250 by 250 pixels. Bone marrow aspirate smear. Cell of interest centered in the field.
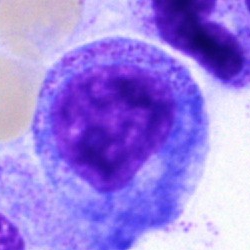 Promyelocyte.